Bone marrow smear:
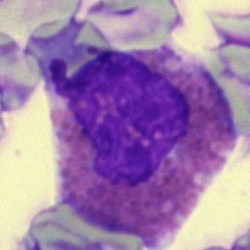Specimen: bone marrow aspirate smear.
Morphological class: eosinophil.
Lineage: myeloid.